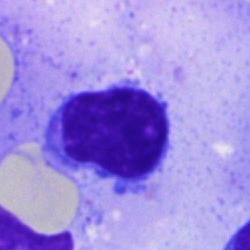

Classification — artifact.